Brightfield, 40× oil-immersion objective; bone marrow smear — 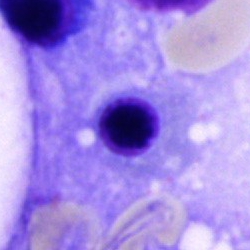 The cell type is nucleated red blood cell.